Bone marrow smear: 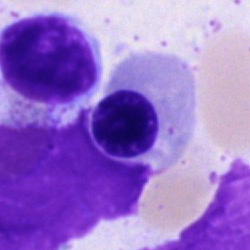 Showing a nucleated red cell.